Bone marrow aspirate smear
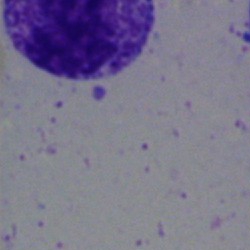
Classification = artifact.